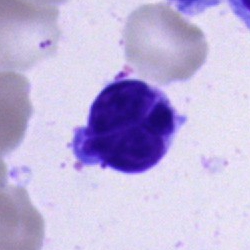Bone marrow aspirate smear, cell at the center — lymphocyte.